Bone marrow aspirate smear: 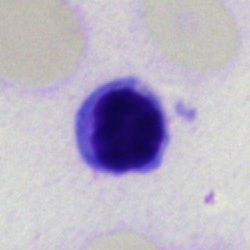 This is a lymphocyte.